Bone marrow aspirate smear.
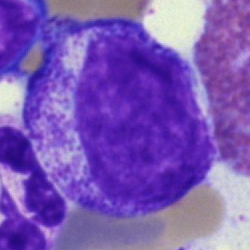Cell type — myelocyte.